Bone marrow aspirate smear:
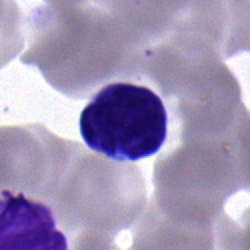Cell — lymphocyte.